40× oil immersion. May-Grünwald-Giemsa/Pappenheim stain. Bone marrow aspirate smear: 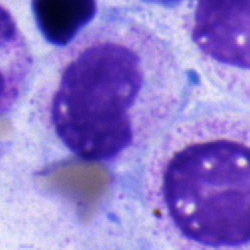Cell at the center identified as a neutrophil (band).